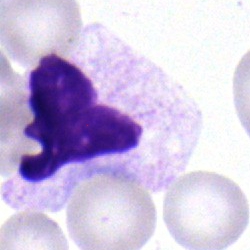 Impression — polymorphonuclear neutrophil.